Peripheral blood film
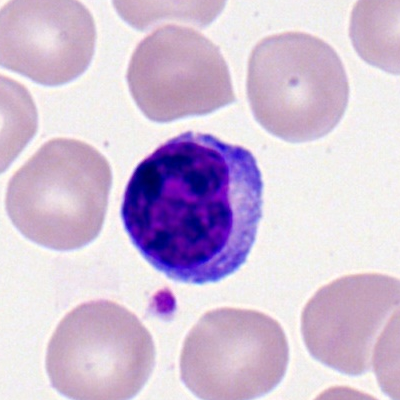
Cell: lymphocyte.